Image size 250×250; bone marrow smear
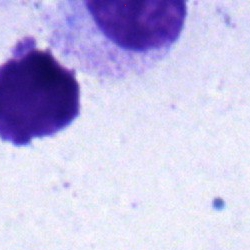
Cell type — myelocyte.